Bone marrow aspirate smear.
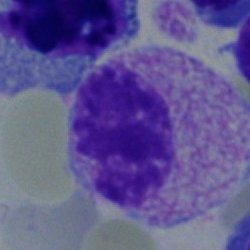
Morphology — metamyelocyte.